Bone marrow smear; May-Grünwald-Giemsa stain; 250×250
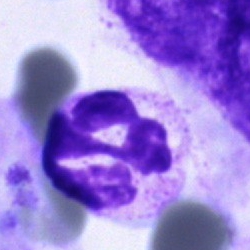Q: Identify the cell.
A: A neutrophil (segmented).